Bone marrow smear
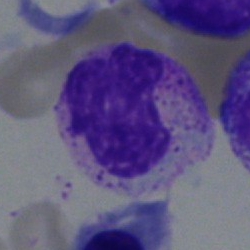

Morphology → band neutrophil.